Bone marrow smear
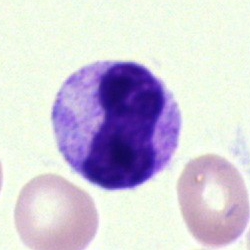 Cell type: metamyelocyte.